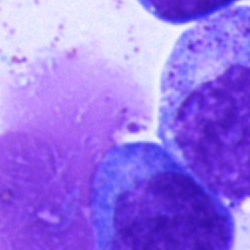

Cell — artifact.